Bone marrow aspirate smear · 250 by 250 pixels: 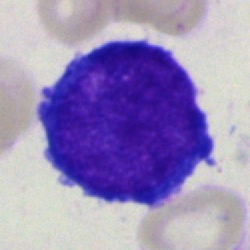

Showing a pronormoblast.